Bone marrow smear
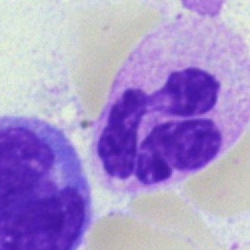{"cell_type": "polymorphonuclear neutrophil"}